Bone marrow smear — 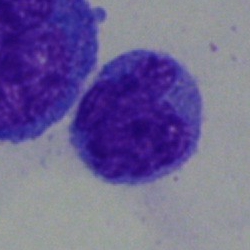Morphological class — monocyte.